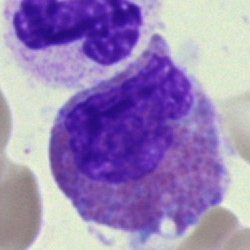
Specimen: bone marrow smear.
Morphological class: eosinophilic granulocyte.
Lineage: myeloid.